Bone marrow smear
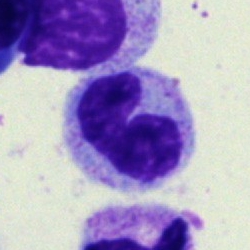
Q: Which cell type is shown here?
A: It is a neutrophil (band).